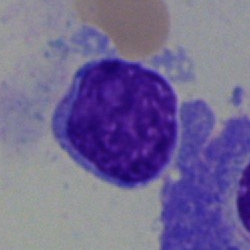

Morphology → lymphocyte.